Bone marrow aspirate smear
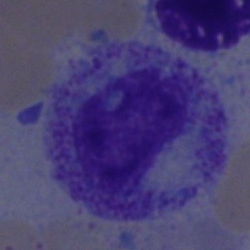This is a progranulocyte.